Bone marrow smear
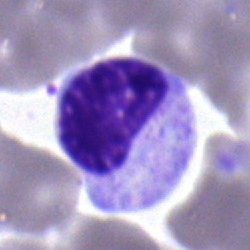

Metamyelocyte.